Field centered on one cell · brightfield, 40× oil-immersion objective · bone marrow aspirate smear:
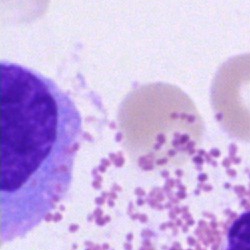 Cell type = unidentifiable cell.